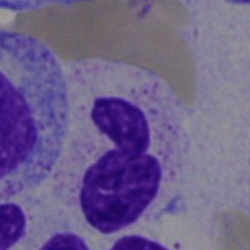
Impression → segmented neutrophil.